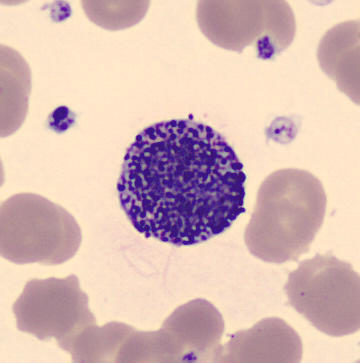

Cell type: basophilic granulocyte.